Bone marrow smear
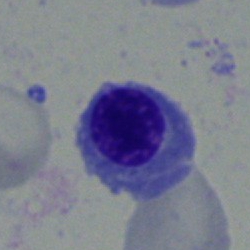
Cell type = nucleated red cell.